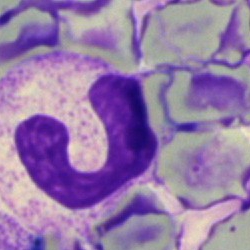

Morphological class: band-form neutrophil.